Bone marrow aspirate smear; May-Grünwald-Giemsa/Pappenheim stain; 40× oil immersion
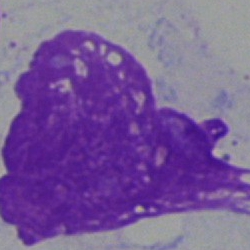

The cell type is artefact.